Bone marrow aspirate smear · brightfield microscopy, 40× oil immersion · cell of interest centered in the field.
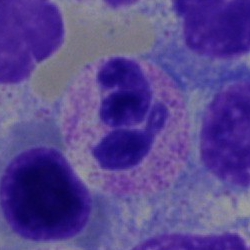 Impression → polymorphonuclear neutrophil.